Bone marrow smear; 250 by 250 pixels: 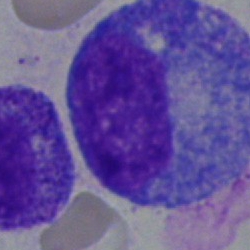

This is a promyelocyte.